Peripheral blood smear: 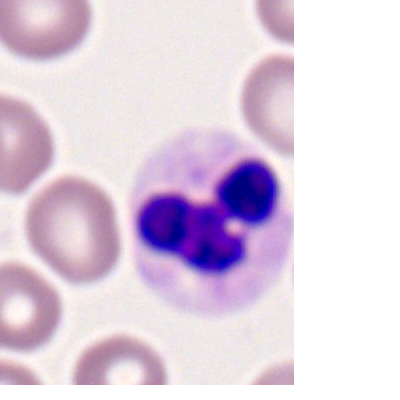

The cell shown is a polymorphonuclear neutrophil.